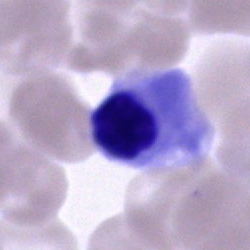
Q: What is shown here?
A: This is an unidentifiable cell.